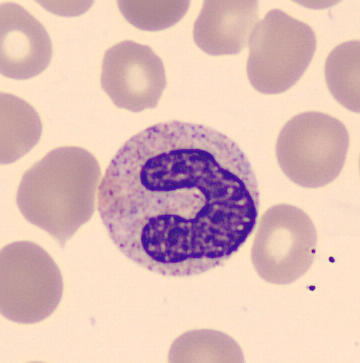 Cell at the center identified as a band neutrophil.
Acquisition: CellaVision DM96 digital cell image · image size 360×363 · peripheral blood smear.